Single-cell crop · bone marrow aspirate smear — 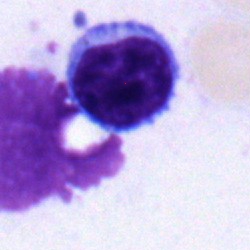Specimen: bone marrow aspirate smear.
Classification: lymphocyte.